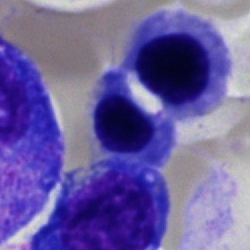

{"cell_type": "nucleated red cell", "lineage": "erythroid"}